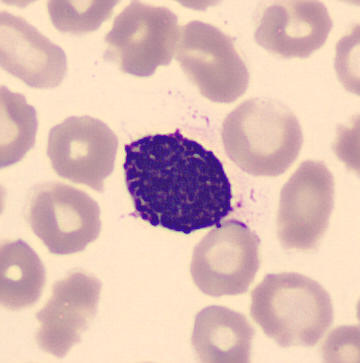

Q: What type of cell is this?
A: Basophilic granulocyte. Peripheral blood film.